Cell of interest centered in the field; MGG-stained; bone marrow smear: 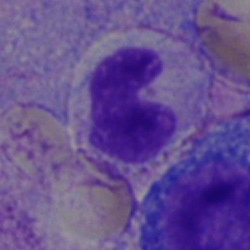
The cell is band neutrophil.